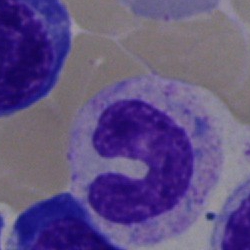Bone marrow smear showing a band neutrophil.